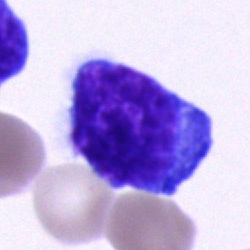Bone marrow aspirate smear, cell at the center — blast.